Bone marrow smear.
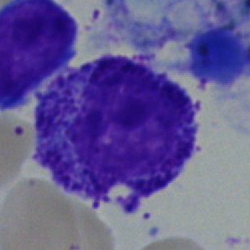

The cell shown is a myelocyte.